Bone marrow aspirate smear: 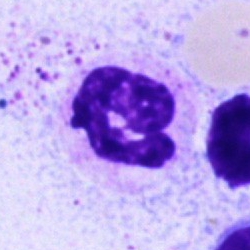
Showing a lymphocyte.